May-Grünwald-Giemsa stain; bone marrow aspirate smear; field centered on one cell: 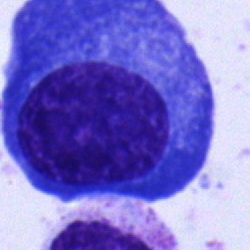

Impression → plasma cell.